Single-cell crop; bone marrow smear
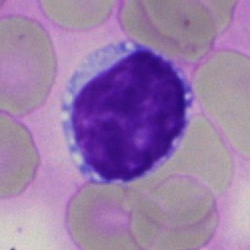

Lymphocyte.